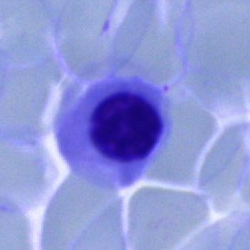
A nucleated red blood cell on a bone marrow smear.